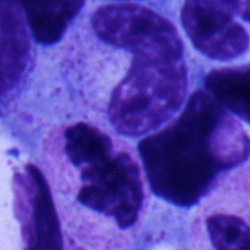

Morphology → band-form neutrophil.